MGG-stained · bone marrow aspirate smear · 250 by 250 pixels: 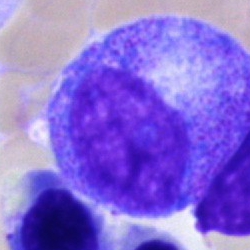
The morphological class is progranulocyte.